Bone marrow smear — 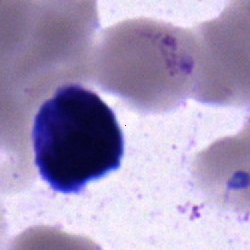Showing a blast cell.